Bone marrow aspirate smear; 250 by 250 pixels; brightfield, 40× oil-immersion objective.
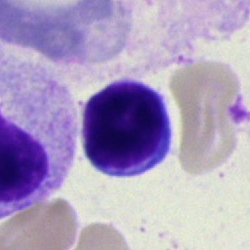
Cell — lymphocyte.